Field centered on one cell. Bone marrow aspirate smear
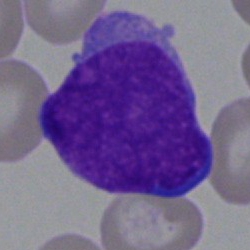

Cell at the center identified as a blast.